Peripheral blood film — 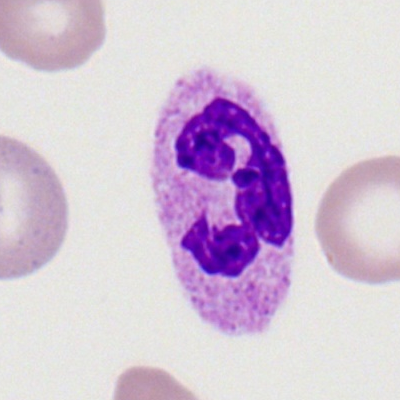Showing a polymorphonuclear neutrophil.